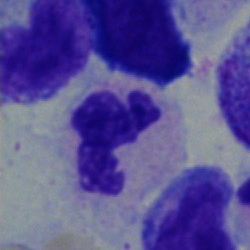Cell at the center identified as a neutrophil (segmented).